Bone marrow smear; 250×250 px.
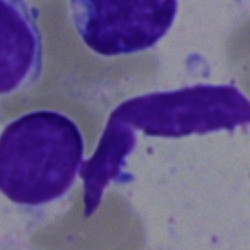Specimen: bone marrow aspirate smear.
Cell: artifact.